Bone marrow smear: 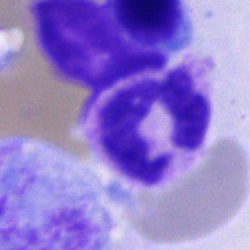 Morphology consistent with a segmented neutrophil.